Bone marrow aspirate smear: 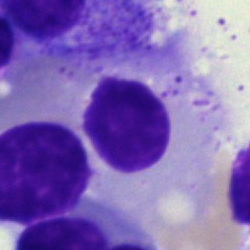This is an artifact.